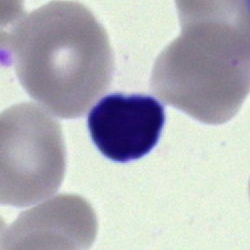 Q: What is shown here?
A: This is an unidentifiable cell.